Bone marrow aspirate smear; 250×250 px.
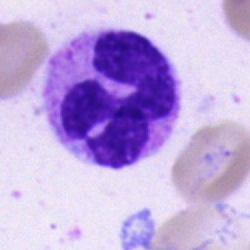
Classification — polymorphonuclear neutrophil.